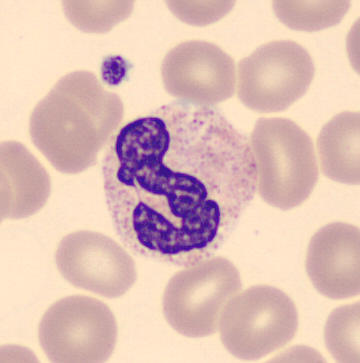Morphological class: segmented neutrophil.

Peripheral blood smear.